Bone marrow smear:
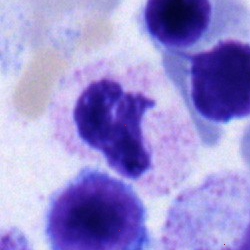 Morphology consistent with a polymorphonuclear neutrophil.